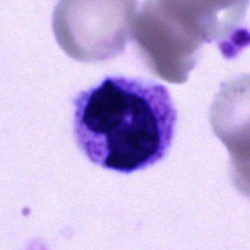Q: Identify the cell.
A: This is an unidentifiable cell.